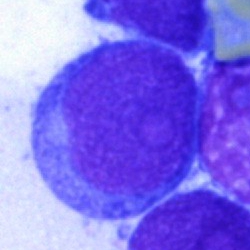 Specimen: bone marrow smear.
Morphological class: blast cell.